Peripheral blood smear: 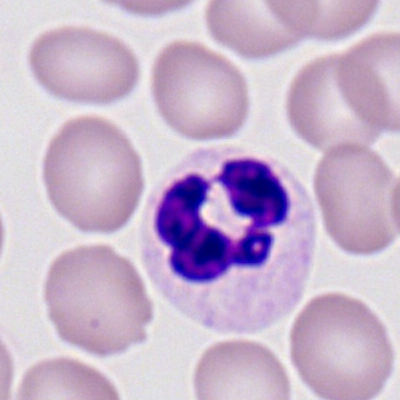
Morphological class — polymorphonuclear neutrophil.